Bone marrow aspirate smear:
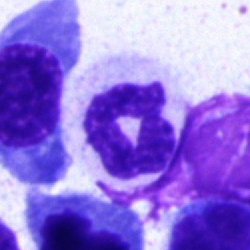 Impression — segmented neutrophil.